Bone marrow smear.
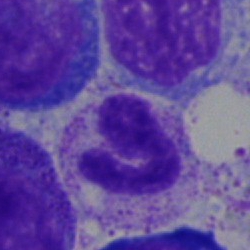
Classification — polymorphonuclear neutrophil.